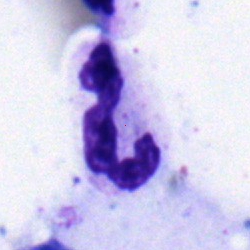

A segmented neutrophil on a bone marrow smear.